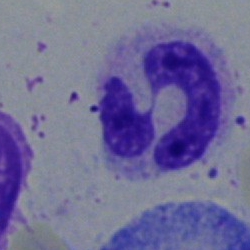
Morphology → polymorphonuclear neutrophil.